250×250 px. Bone marrow smear. 40× oil immersion
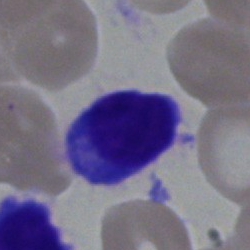

{"cell_type": "plasmacyte", "lineage": "lymphoid"}